Field centered on one cell. Image size 250×250. Bone marrow smear: 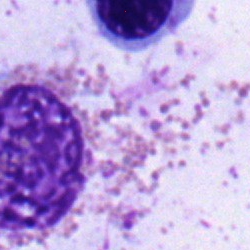

Showing an erythroblast.